Bone marrow smear.
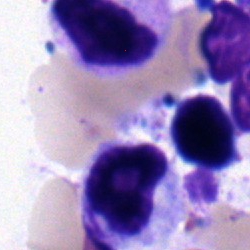

Q: Identify the cell.
A: It is a myelocyte.